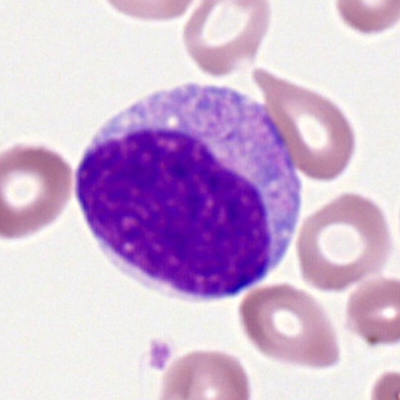
A myeloblast on a peripheral blood smear.